Bone marrow aspirate smear. 40× oil immersion:
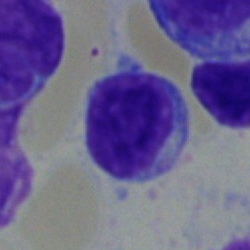
Cell type: lymphocyte.